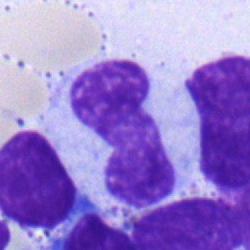Cell = neutrophil (band).